250×250; bone marrow aspirate smear: 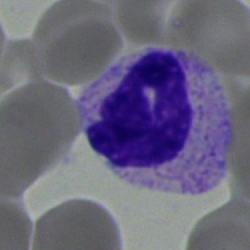{"cell_type": "stab cell", "lineage": "myeloid"}